250 by 250 pixels · bone marrow aspirate smear — 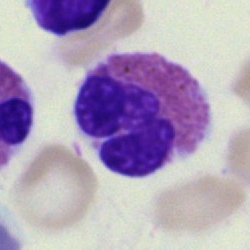

Cell — eosinophil.